Bone marrow smear.
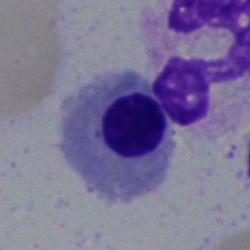 Showing an erythroblast.